Cropped around one cell; bone marrow aspirate smear — 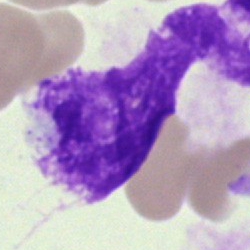 Morphology → artifact.